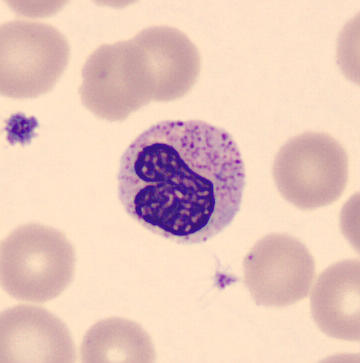 Acquisition: Imaged on a CellaVision DM96 analyser. Cell of interest centered in the field. Peripheral blood smear.

Morphological class = neutrophil (band).